Bone marrow aspirate smear — 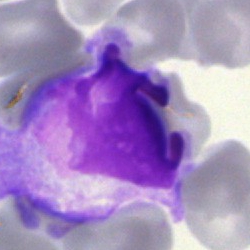Q: What is shown here?
A: It is an artefact.